Bone marrow aspirate smear — 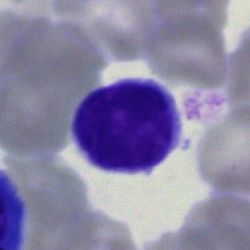Specimen: bone marrow smear.
Classification: lymphocyte.